40× oil immersion. Bone marrow smear.
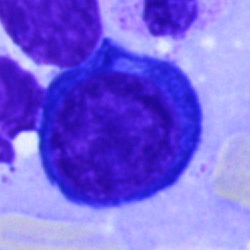

Specimen: bone marrow aspirate smear.
Cell type: proerythroblast.
Lineage: erythroid.